Bone marrow aspirate smear.
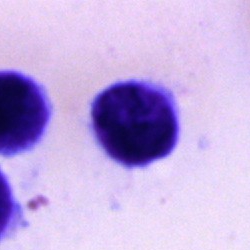
Cell type = lymphocyte.